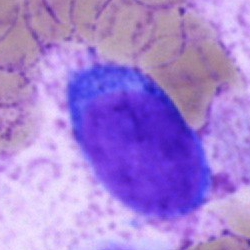

{"cell_type": "blast cell"}